Bone marrow aspirate smear: 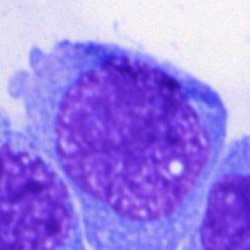

Specimen: bone marrow aspirate smear.
Cell type: blast cell.